Bone marrow smear. 40× objective, oil immersion. 250×250.
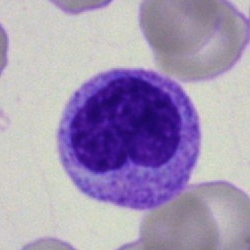
Specimen: bone marrow aspirate smear.
Cell: metamyelocyte.
Lineage: myeloid.